Bone marrow smear — 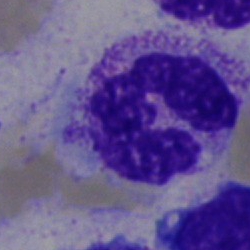Cell at the center identified as a polymorphonuclear neutrophil.